Bone marrow aspirate smear
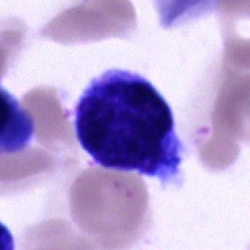
Blast cell.